250×250 px · bone marrow smear: 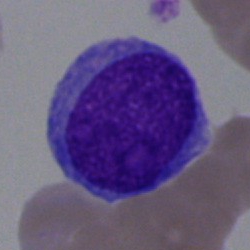 A blast.